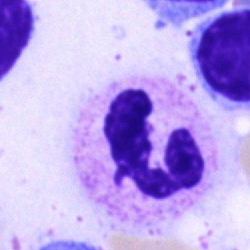Q: What is shown here?
A: Segmented neutrophil.